Bone marrow smear:
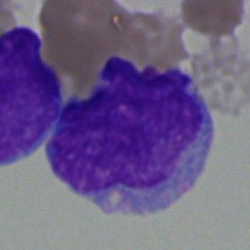 Q: Which cell type is shown here?
A: Blast.